Bone marrow smear: 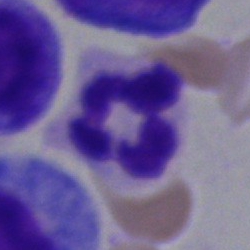A segmented neutrophil.